Romanowsky-type stain. Peripheral blood smear
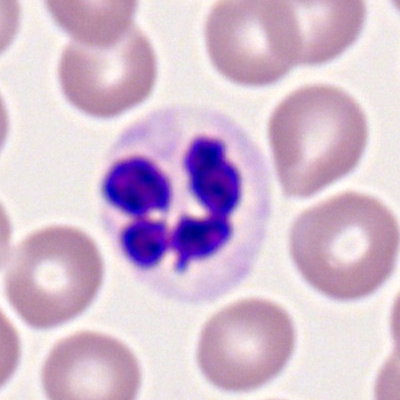
The cell type is neutrophil (segmented).